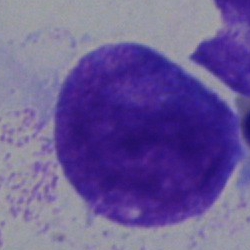

Specimen: bone marrow smear.
Cell: promyelocyte.